100× oil immersion, 14.14 px/µm. Peripheral blood film
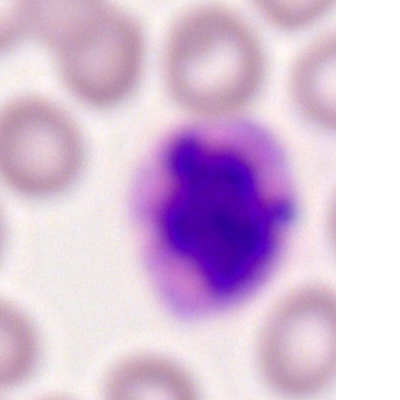
Q: Which cell type is shown here?
A: It is a basophilic granulocyte.